Peripheral blood film · Romanowsky stain — 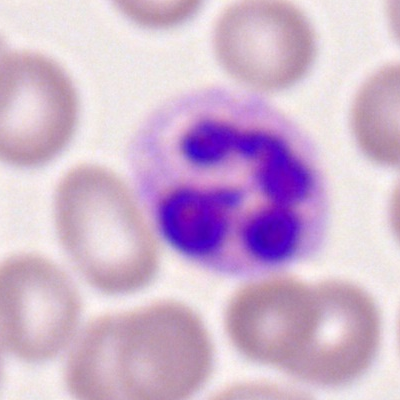Q: What is the morphological classification of this cell?
A: A segmented neutrophil.